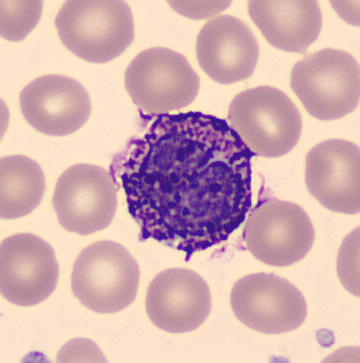 Image: Peripheral blood film. Cell at the center identified as a basophil.